Bone marrow aspirate smear · 250×250 px — 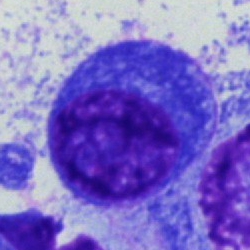
Cell: plasma cell.